Field centered on one cell; bone marrow aspirate smear; 40× objective, oil immersion: 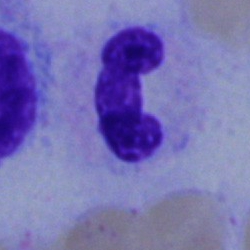
Q: What cell is this?
A: It is a stab cell.